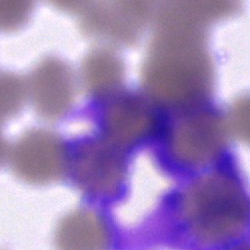

Impression — artifact.